Peripheral blood film.
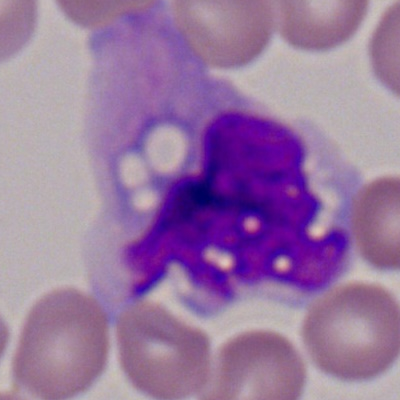 Cell type: monocyte.